Peripheral blood film
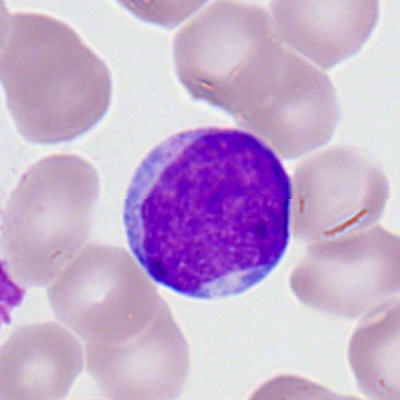 Myeloblast.